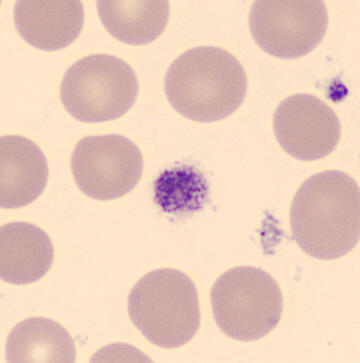
Peripheral blood smear.
Impression → platelet (thrombocyte).